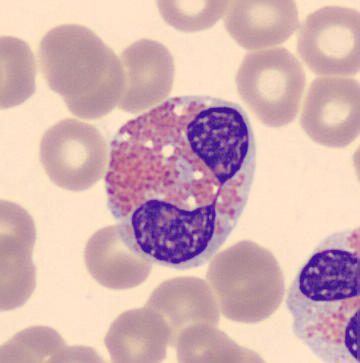

Preparation: 360×363 px.

Specimen: peripheral blood film.
Morphological class: eosinophil.